Bone marrow aspirate smear:
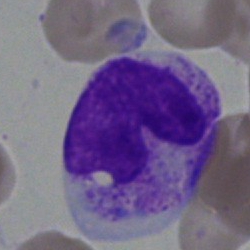
Q: What is the morphological classification of this cell?
A: It is a metamyelocyte.